Bone marrow smear
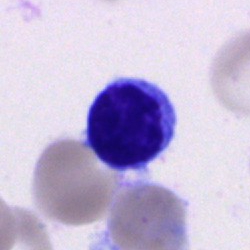

Morphological class — lymphocyte.